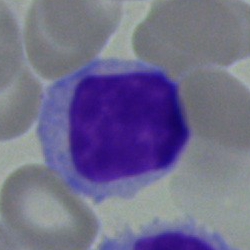
A lymphocyte.